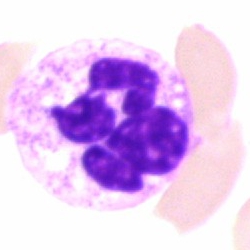

Morphology → segmented neutrophil.